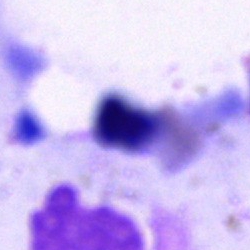Bone marrow smear showing an artifact.